Bone marrow smear:
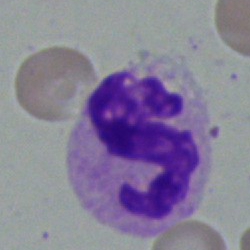

Specimen: bone marrow smear.
Classification: polymorphonuclear neutrophil.